Bone marrow aspirate smear: 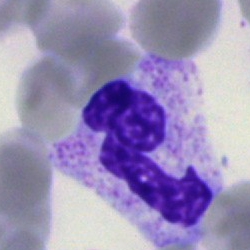
The cell shown is a polymorphonuclear neutrophil.